Peripheral blood film:
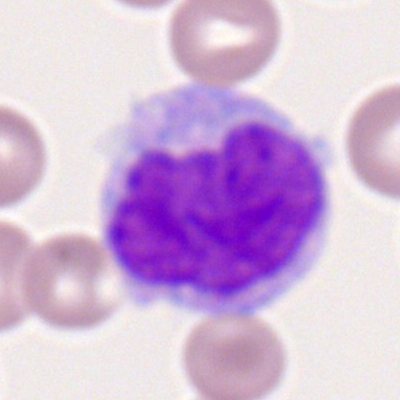A monocyte.